Bone marrow smear.
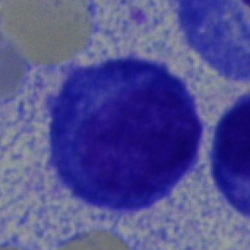Q: Identify the cell.
A: It is a plasma cell.